Bone marrow smear
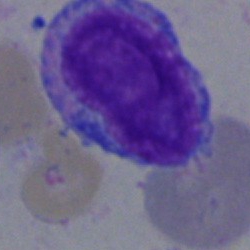Specimen: bone marrow smear.
Cell: blast.